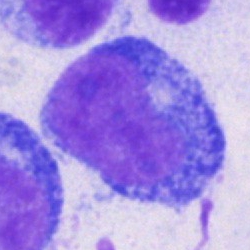Specimen: bone marrow smear.
Morphological class: blast.